Bone marrow smear; field centered on one cell: 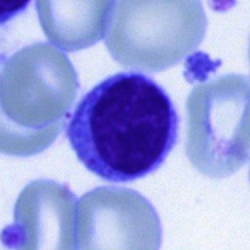
Q: Which cell type is shown here?
A: Lymphocyte.